MGG-stained · image size 250×250 · bone marrow smear
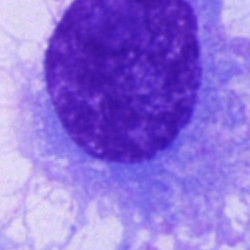
{"cell_type": "plasma cell", "lineage": "lymphoid"}